Bone marrow smear:
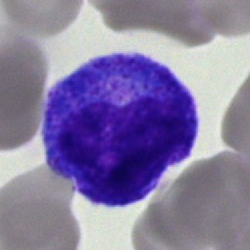Morphology consistent with a progranulocyte.